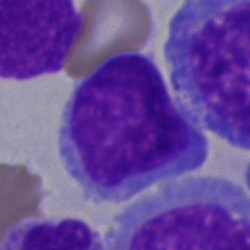 The classification is blast.